Bone marrow aspirate smear; 250 by 250 pixels; field centered on one cell — 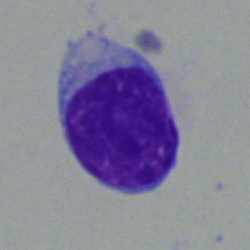Specimen: bone marrow smear.
Morphological class: lymphocyte.
Lineage: lymphoid.